40× objective, oil immersion. Bone marrow aspirate smear.
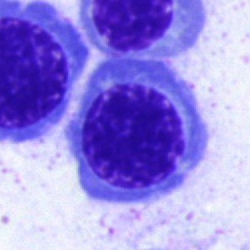Specimen: bone marrow smear.
Classification: basophilic granulocyte.
Lineage: myeloid.